Image size 250×250; brightfield microscopy, 40× oil immersion; bone marrow smear:
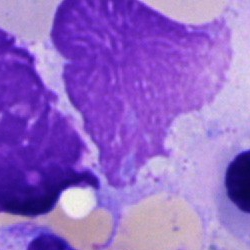

Artifact.